Cell of interest centered in the field · bone marrow aspirate smear · 250 by 250 pixels.
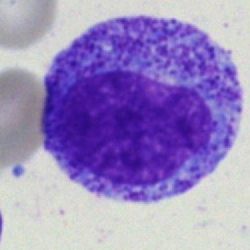

The cell shown is a pronormoblast.